Bone marrow smear; field centered on one cell
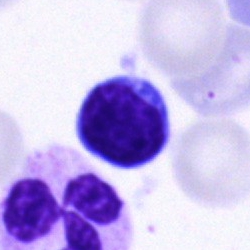 Cell at the center identified as a lymphocyte.